Bone marrow smear: 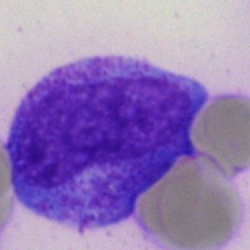

Morphology consistent with a metamyelocyte.